250×250 px; bone marrow aspirate smear:
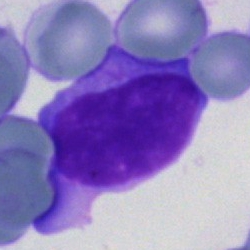 Specimen: bone marrow smear.
Cell: blast.